Bone marrow aspirate smear.
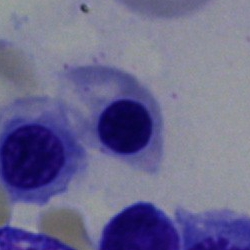 This is a normoblast.